Pappenheim-stained; bone marrow aspirate smear
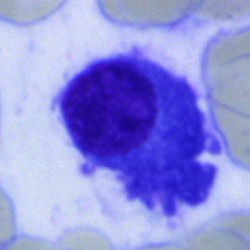 Classification: plasmacyte.